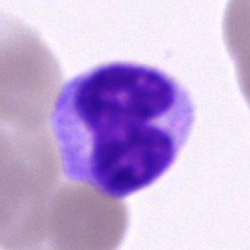
Classification: unidentifiable cell.